Automated cell imaging (CellaVision DM96) · peripheral blood smear · field centered on one cell: 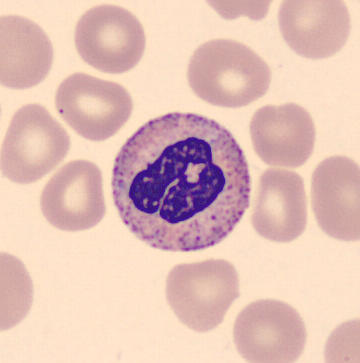

{"cell_type": "segmented neutrophil"}